May-Grünwald-Giemsa/Pappenheim stain · single-cell crop · bone marrow smear — 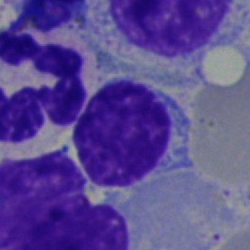

Lymphocyte.